Cropped around one cell. Bone marrow smear:
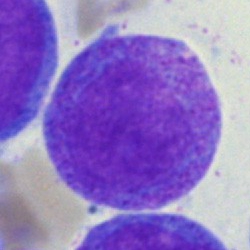
This is a promyelocyte.